Bone marrow smear
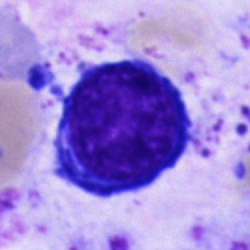
This is a pronormoblast.